Bone marrow smear
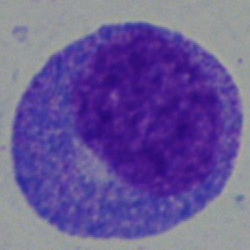

This is a progranulocyte.